Brightfield, 40× oil-immersion objective · 250×250 px · bone marrow aspirate smear: 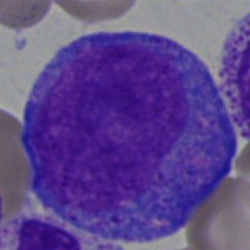 The cell shown is a progranulocyte.